Bone marrow smear.
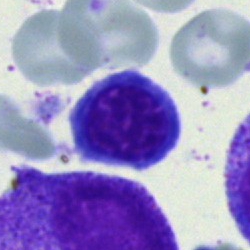

Morphology → nucleated red blood cell.